Bone marrow aspirate smear; May-Grünwald-Giemsa/Pappenheim stain
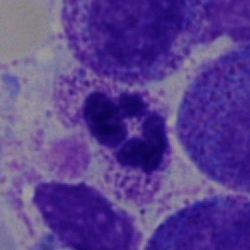The cell shown is a neutrophil (segmented).